Bone marrow aspirate smear — 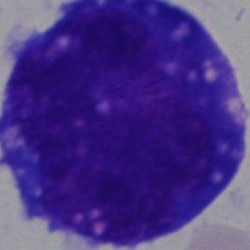

Cell — blast.